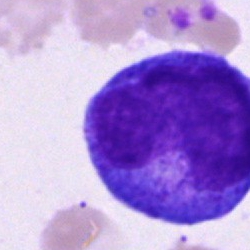Morphology consistent with a promyelocyte.